Bone marrow aspirate smear.
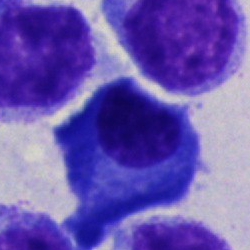 This is a plasma cell.